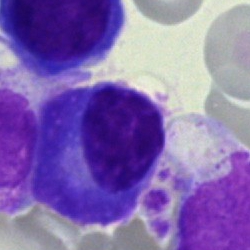 Q: Identify the cell.
A: A plasma cell.